Bone marrow aspirate smear.
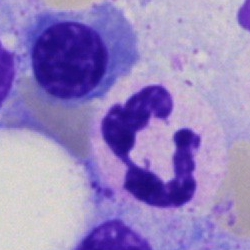 Classification: neutrophil (segmented).